250 by 250 pixels · cropped around one cell · bone marrow aspirate smear
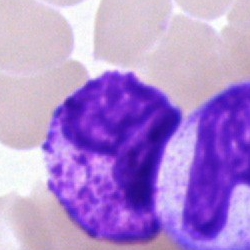
Showing a basophilic granulocyte.